Bone marrow aspirate smear:
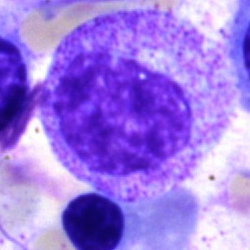 Q: Which cell type is shown here?
A: It is a progranulocyte.